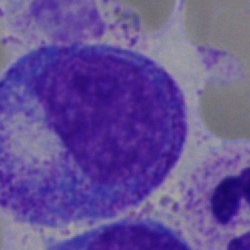

The cell shown is a promyelocyte.